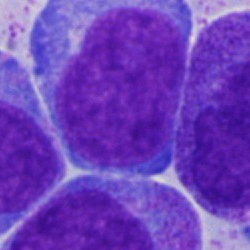Specimen: bone marrow smear.
Classification: blast cell.